May-Grünwald-Giemsa stain. Brightfield, 40× oil-immersion objective. Bone marrow aspirate smear
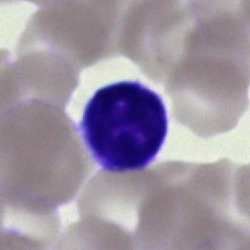
This is a lymphocyte.